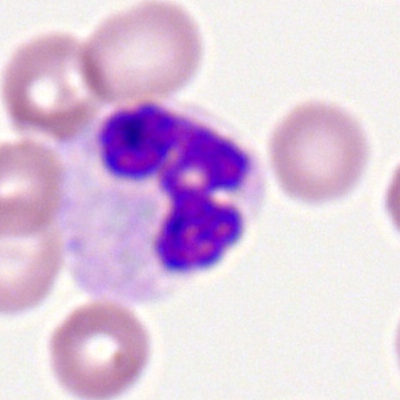

Segmented neutrophil.